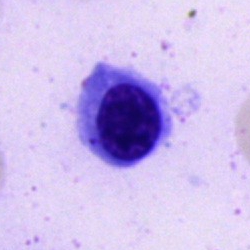 The cell shown is a normoblast.